Bone marrow smear.
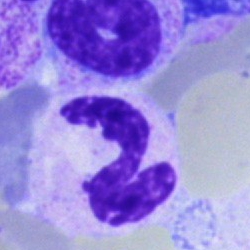
Specimen: bone marrow aspirate smear.
Morphological class: segmented neutrophil.
Lineage: myeloid.